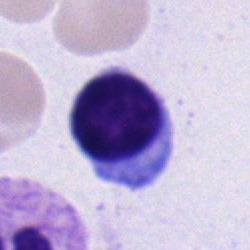 Cell at the center identified as a lymphocyte.